Field centered on one cell. Bone marrow smear: 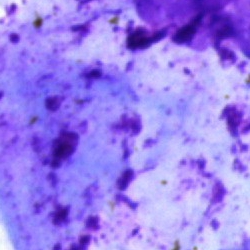This is an artifact.